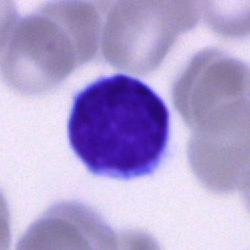 This is a lymphocyte.